Bone marrow smear: 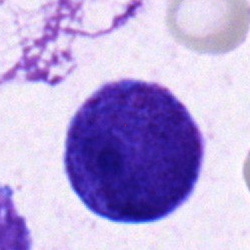Showing a blast cell.